Brightfield, 100× oil-immersion objective; peripheral blood film:
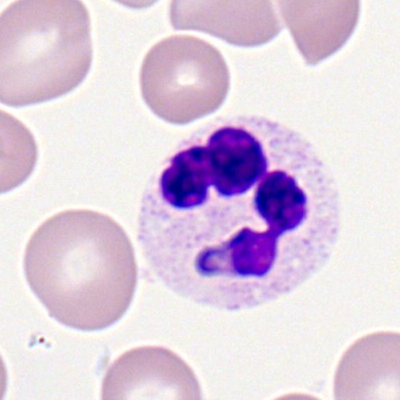
Impression — neutrophil (segmented).